Bone marrow aspirate smear; single-cell crop.
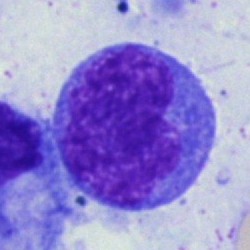
Classification: monocyte.